Bone marrow smear. Cropped around one cell:
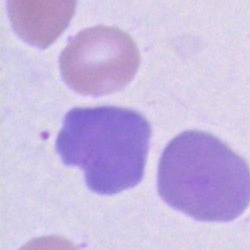Morphology consistent with an artifact.